Bone marrow aspirate smear.
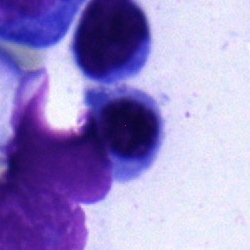
Classification = nucleated red blood cell.